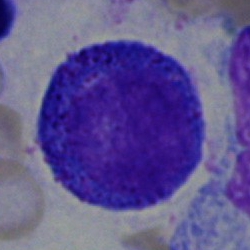

Q: What type of cell is this?
A: A blast.